Bone marrow smear.
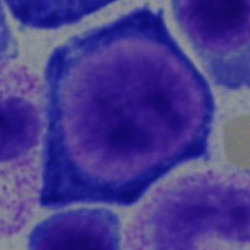

A proerythroblast.